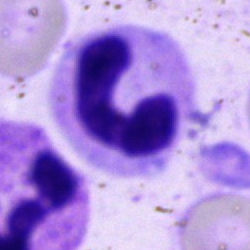 Cell type — stab cell.